Bone marrow aspirate smear:
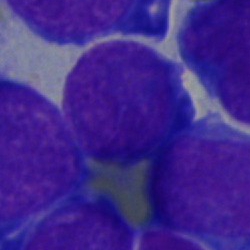

Q: What is shown here?
A: This is a blast.